Single-cell crop; bone marrow aspirate smear
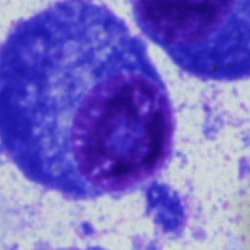Q: What is the morphological classification of this cell?
A: Plasmacyte.